May-Grünwald-Giemsa/Pappenheim stain. Bone marrow smear: 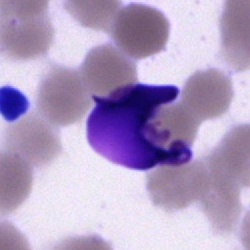

Cell type = artifact.